Cell of interest centered in the field; bone marrow aspirate smear; May-Grünwald-Giemsa/Pappenheim stain — 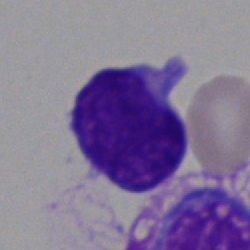
Blast cell.